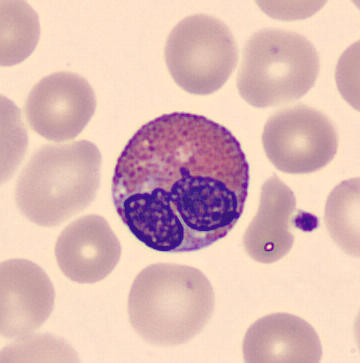
Peripheral blood smear.
Identified as an eosinophil.